Bone marrow aspirate smear · Pappenheim-stained.
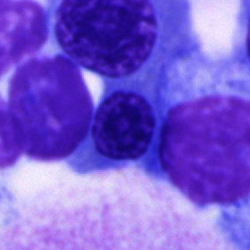Q: What type of cell is this?
A: It is a nucleated red cell.